Bone marrow smear
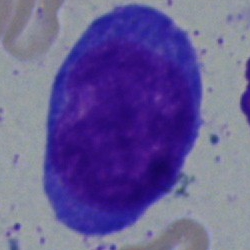 Morphology consistent with a blast.